Bone marrow aspirate smear:
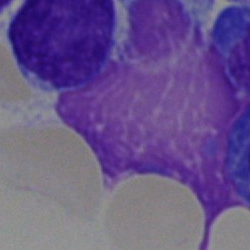

This is an artefact.